40× objective, oil immersion · bone marrow aspirate smear · cropped around one cell:
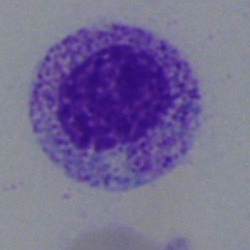
Morphological class — metamyelocyte.